Bone marrow smear:
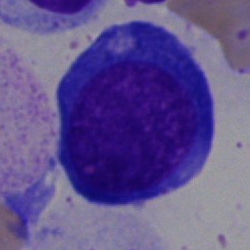
Q: What type of cell is this?
A: This is an erythroblast.